Peripheral blood smear. Field centered on one cell.
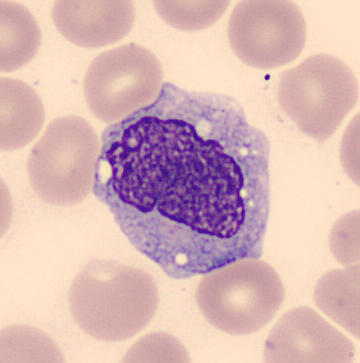
Specimen: peripheral blood film.
Cell: monocyte.